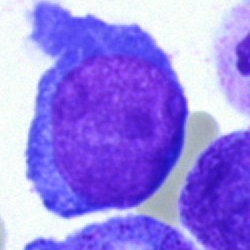
Cell at the center identified as a proerythroblast.